Bone marrow aspirate smear. Single-cell crop. Brightfield microscopy, 40× oil immersion
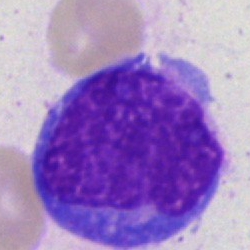
Specimen: bone marrow aspirate smear.
Cell type: blast.